400×400; peripheral blood smear:
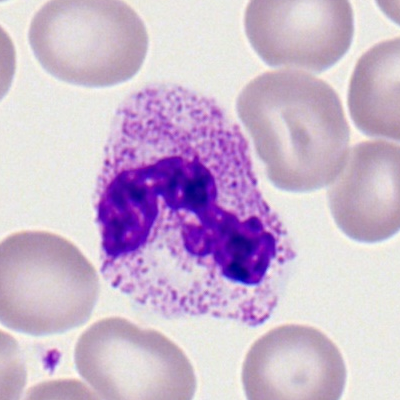

{"cell_type": "neutrophil (segmented)", "lineage": "myeloid"}